Bone marrow aspirate smear; cropped around one cell — 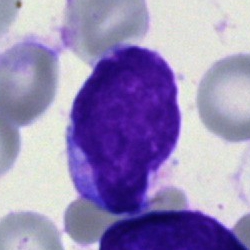
Classification = blast cell.